Image size 250×250 · bone marrow aspirate smear — 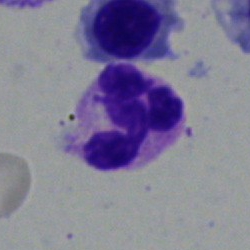{"cell_type": "polymorphonuclear neutrophil", "lineage": "myeloid"}